Bone marrow aspirate smear — 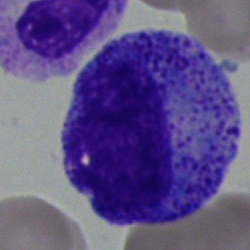
Progranulocyte.